Bone marrow aspirate smear:
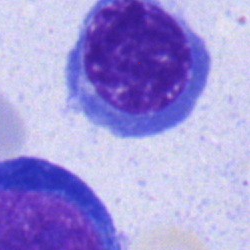This is a nucleated red cell.